Peripheral blood smear: 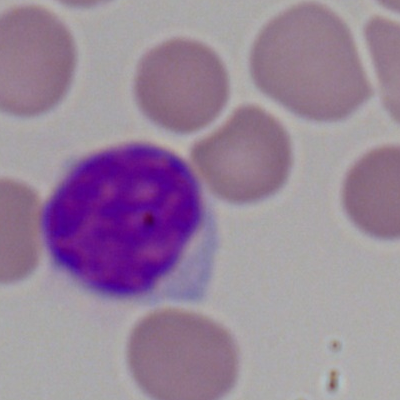

Morphology → lymphocyte.